Bone marrow smear
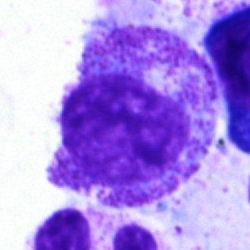 Morphological class — myelocyte.